Bone marrow aspirate smear.
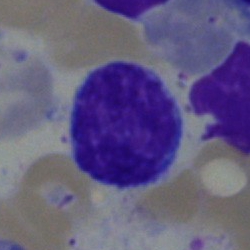
Morphology consistent with a lymphocyte.